250 by 250 pixels; bone marrow aspirate smear; MGG-stained: 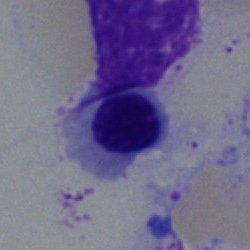

Q: What is the morphological classification of this cell?
A: Erythroblast.